Bone marrow aspirate smear — 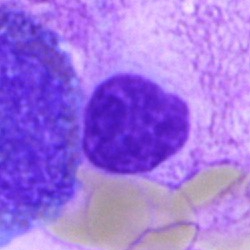Specimen: bone marrow aspirate smear.
Morphological class: artifact.